Bone marrow aspirate smear.
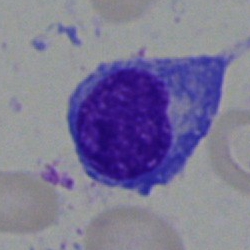 This is a plasmacyte.